Bone marrow smear: 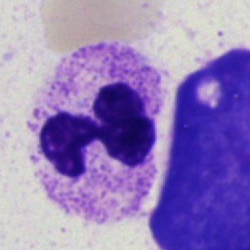

Cell at the center identified as a polymorphonuclear neutrophil.